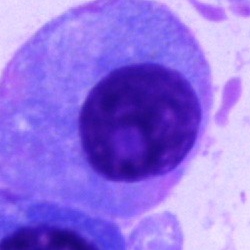

Classification — plasma cell.